Bone marrow aspirate smear
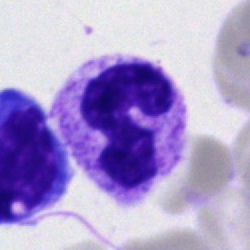
Morphology consistent with a stab cell.